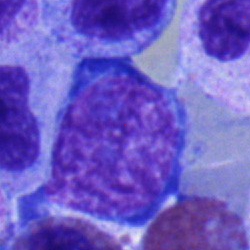
Classification: proerythroblast.